Bone marrow aspirate smear
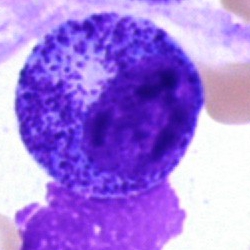 Specimen: bone marrow smear.
Classification: progranulocyte.
Lineage: myeloid.